Bone marrow aspirate smear
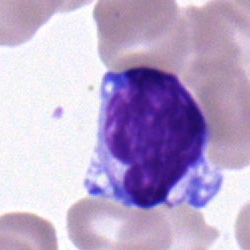 The cell type is lymphocyte.